Bone marrow smear · May-Grünwald-Giemsa stain — 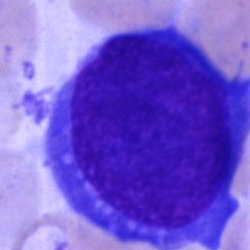Showing a blast.